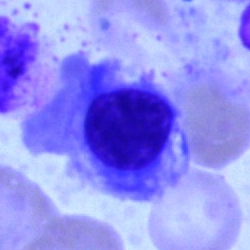

Impression → nucleated red cell.